May-Grünwald-Giemsa stain. Cell of interest centered in the field. Bone marrow smear
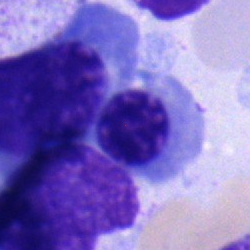Cell type — nucleated red cell.